Bone marrow aspirate smear:
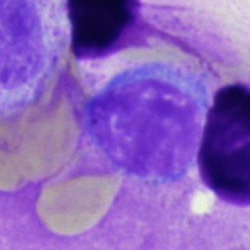The cell shown is a lymphocyte.